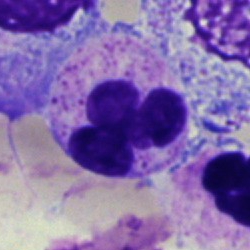
A neutrophil (segmented).